Bone marrow smear. May-Grünwald-Giemsa stain: 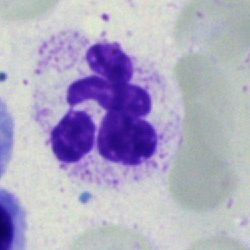

Specimen: bone marrow aspirate smear.
Classification: polymorphonuclear neutrophil.